Bone marrow smear: 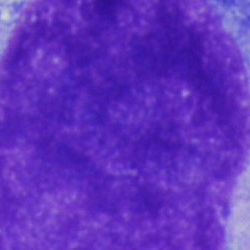
Q: What is shown here?
A: This is an artefact.